Bone marrow smear. Brightfield, 40× oil-immersion objective. May-Grünwald-Giemsa stain:
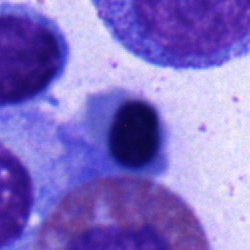 Impression → nucleated red cell.